Bone marrow aspirate smear
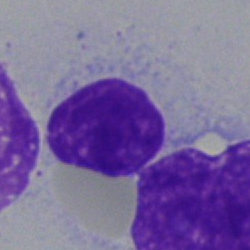
Specimen: bone marrow smear.
Cell: artefact.